Single-cell crop · bone marrow aspirate smear: 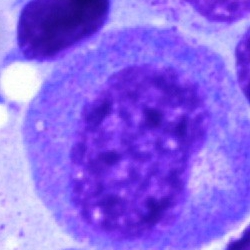
Showing a progranulocyte.